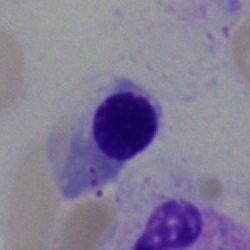
Cell: nucleated red blood cell.